May-Grünwald-Giemsa stain. Bone marrow smear
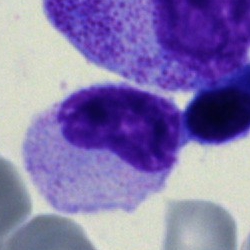Metamyelocyte.